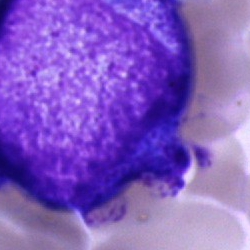

Classification — promyelocyte.